MGG-stained · bone marrow aspirate smear:
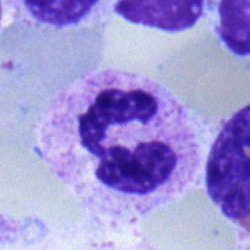

This is a neutrophil (segmented).